250 by 250 pixels · bone marrow smear
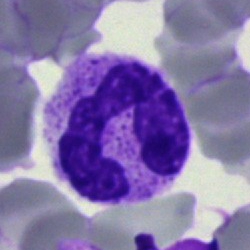 Q: What is shown here?
A: It is a segmented neutrophil.